360×363 · peripheral blood film
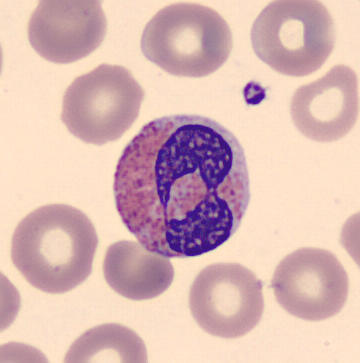Q: What is shown here?
A: An eosinophilic granulocyte.